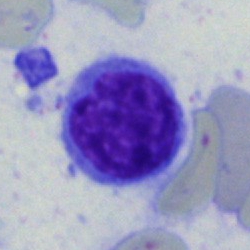 Specimen: bone marrow aspirate smear.
Cell type: lymphocyte.
Lineage: lymphoid.